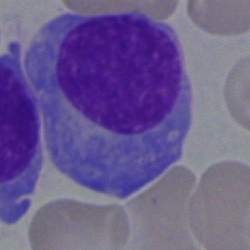 The cell type is plasma cell.